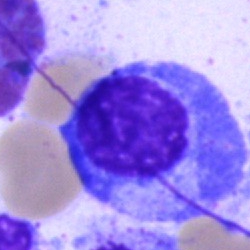 Cell = plasma cell.